Single-cell crop; May-Grünwald-Giemsa/Pappenheim stain; bone marrow smear
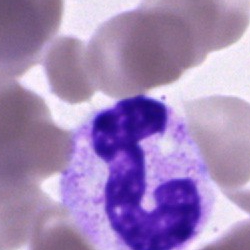
This is a band neutrophil.